Bone marrow smear; May-Grünwald-Giemsa/Pappenheim stain: 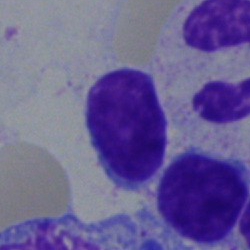 Q: Which cell type is shown here?
A: Lymphocyte.